Bone marrow aspirate smear
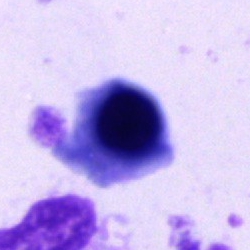Cell — erythroblast.